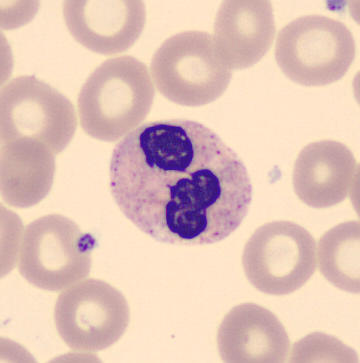
Peripheral blood film.

Impression — neutrophil (segmented).